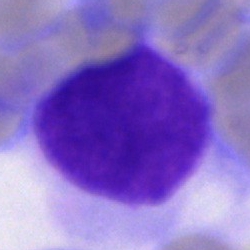 Classification = artefact.